Bone marrow aspirate smear — 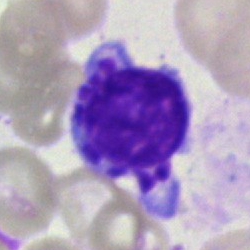Cell at the center identified as a lymphocyte.